Bone marrow aspirate smear: 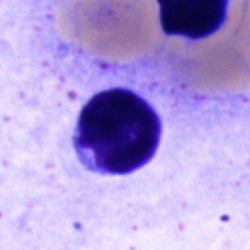

Q: What is shown here?
A: It is a lymphocyte.